Bone marrow aspirate smear — 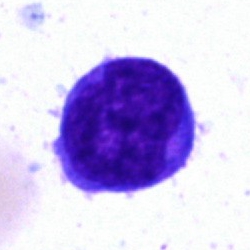Specimen: bone marrow smear.
Morphological class: blast.